Bone marrow smear.
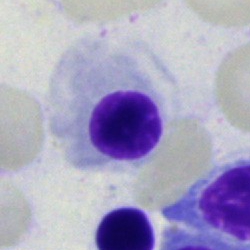
Q: Identify the cell.
A: Nucleated red cell.